Bone marrow aspirate smear.
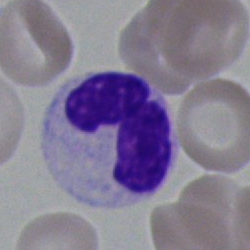

Polymorphonuclear neutrophil.